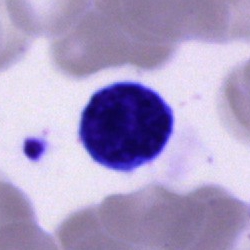
Morphology — lymphocyte.